Bone marrow smear. Image size 250×250:
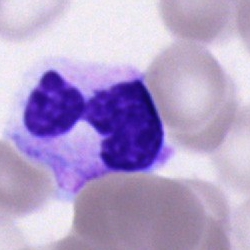 Specimen: bone marrow aspirate smear.
Morphological class: neutrophil (segmented).
Lineage: myeloid.